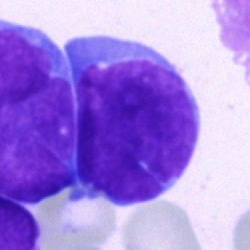

The cell type is blast.